Brightfield, 40× oil-immersion objective. Bone marrow aspirate smear. Cell of interest centered in the field
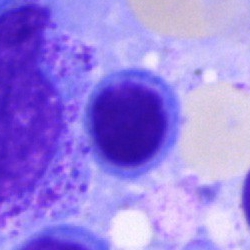
Cell: nucleated red blood cell.